400×400 px; peripheral blood smear.
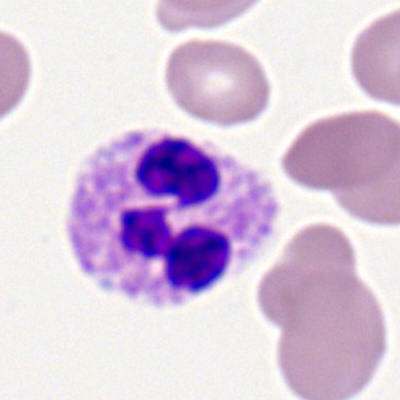
The cell shown is a neutrophil (segmented).